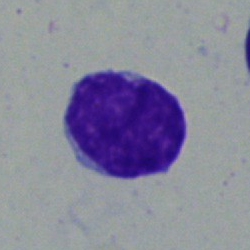Bone marrow aspirate smear, cell at the center — lymphocyte.